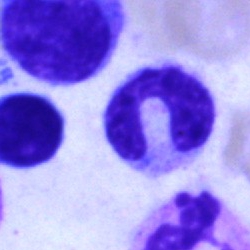 Morphology consistent with a band-form neutrophil.